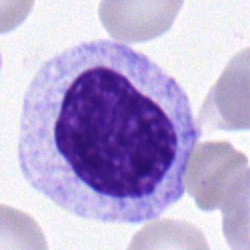 Bone marrow smear showing a myelocyte.